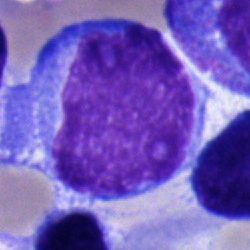Cell type: blast.